Peripheral blood film. 100× objective, oil immersion. Cell of interest centered in the field: 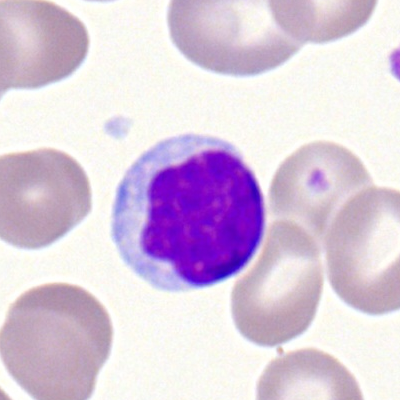 Cell type — typical lymphocyte.